Peripheral blood smear
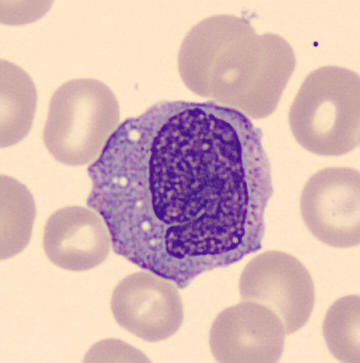Cell type — monocyte.